Pappenheim-stained. Bone marrow aspirate smear:
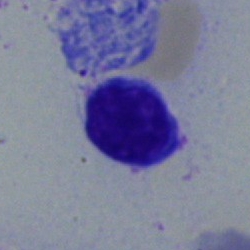Impression → lymphocyte.